100× oil immersion; peripheral blood smear — 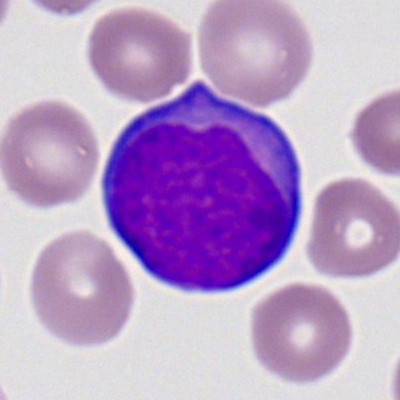Specimen: peripheral blood film.
Cell: myeloblast.
Lineage: myeloid.